Bone marrow aspirate smear — 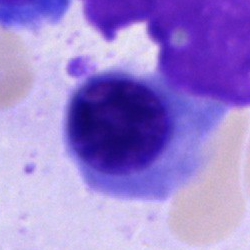 A nucleated red blood cell.